Peripheral blood film — 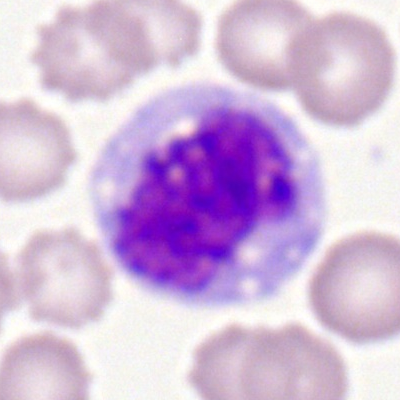 The cell type is monocyte.